Bone marrow smear · image size 250×250:
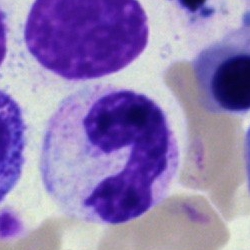
{"cell_type": "neutrophil (band)", "lineage": "myeloid"}